Bone marrow aspirate smear.
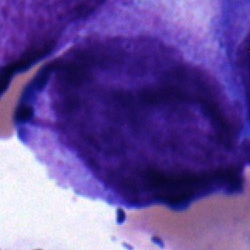

Cell type: blast.